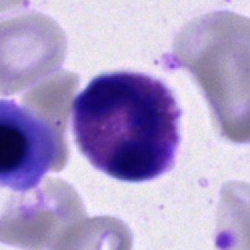
Bone marrow aspirate smear, cell at the center — eosinophil.